Bone marrow smear
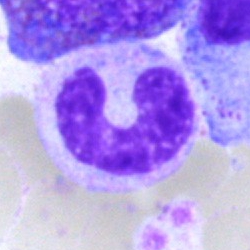 The classification is band-form neutrophil.